Bone marrow smear — 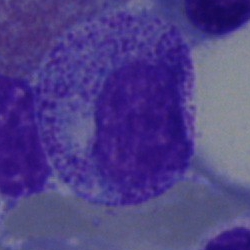Specimen: bone marrow aspirate smear.
Classification: myelocyte.
Lineage: myeloid.